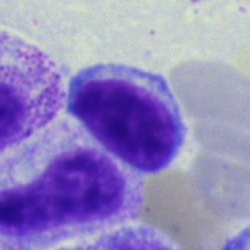 Impression → lymphocyte.